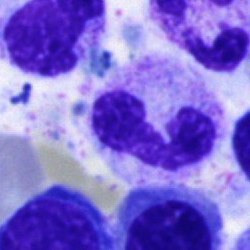 Cell type: neutrophil (segmented).